Bone marrow smear:
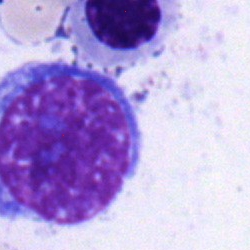

Impression — nucleated red cell.